May-Grünwald-Giemsa stain. Bone marrow smear. Single-cell crop
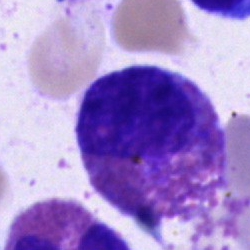
Cell at the center identified as an eosinophil.